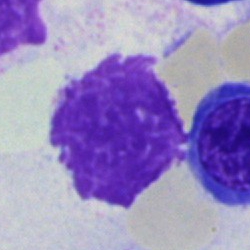

Bone marrow smear showing an artifact.